Bone marrow aspirate smear:
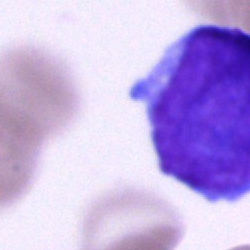
Q: What cell is this?
A: A blast.